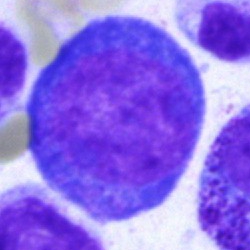
Specimen: bone marrow aspirate smear.
Morphological class: pronormoblast.